Bone marrow aspirate smear:
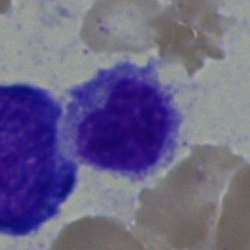 Classification — lymphocyte.